Bone marrow smear — 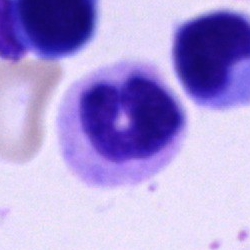
A band-form neutrophil.